40× oil immersion · bone marrow aspirate smear — 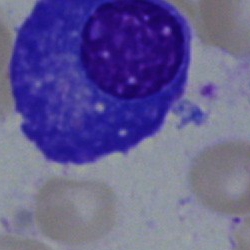
Q: What is the morphological classification of this cell?
A: Plasmacyte.